Bone marrow aspirate smear:
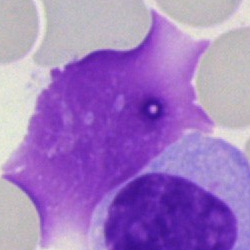

Showing an artifact.